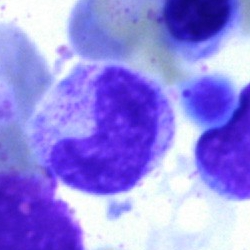
Cell: band neutrophil.